Bone marrow aspirate smear.
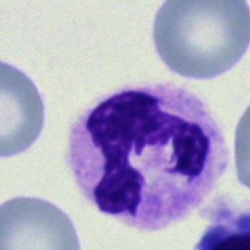Cell type: polymorphonuclear neutrophil.